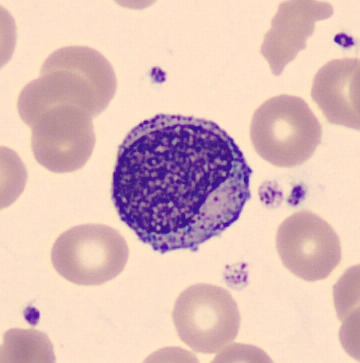

Cell type — myelocyte.